Bone marrow aspirate smear
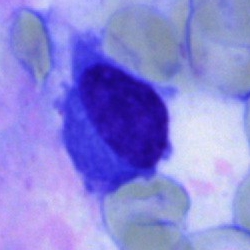

Q: What is shown here?
A: This is a plasma cell.